Bone marrow aspirate smear
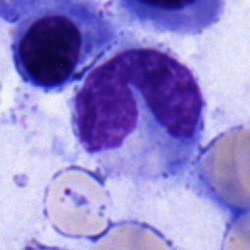
The morphological class is monocyte.